Bone marrow aspirate smear:
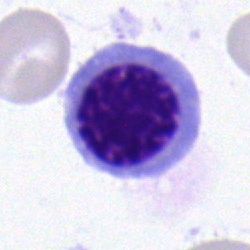
Nucleated red blood cell.